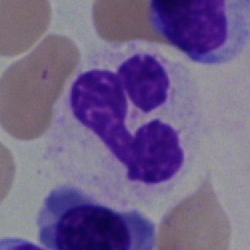

Cell at the center identified as a neutrophil (segmented).